Bone marrow aspirate smear: 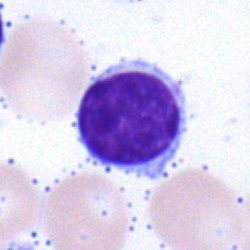 Classification = lymphocyte.